MGG-stained. Bone marrow aspirate smear — 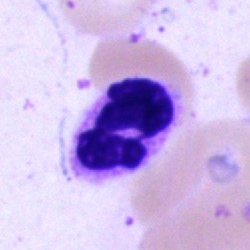

The classification is polymorphonuclear neutrophil.